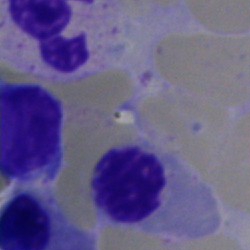 The classification is nucleated red cell.